Bone marrow aspirate smear — 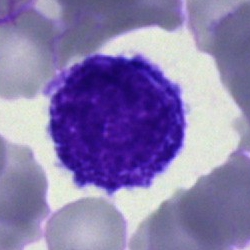 {"cell_type": "progranulocyte", "lineage": "myeloid"}